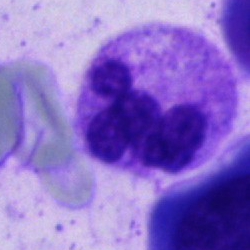Impression — segmented neutrophil.